250×250. Bone marrow aspirate smear: 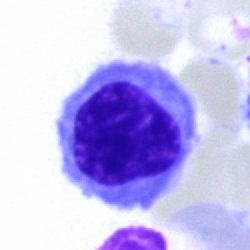 Morphology — nucleated red blood cell.